Bone marrow smear.
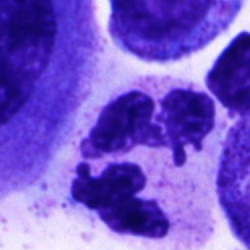The cell shown is a neutrophil (segmented).